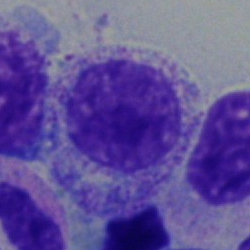 The classification is myelocyte.